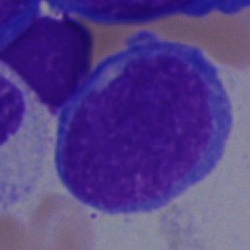Specimen: bone marrow smear.
Morphological class: unidentifiable cell.